Bone marrow smear: 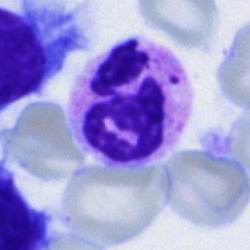Morphological class — segmented neutrophil.